Bone marrow aspirate smear — 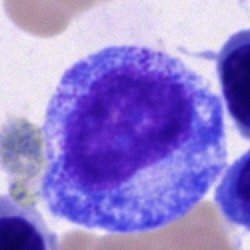 Morphology consistent with a promyelocyte.